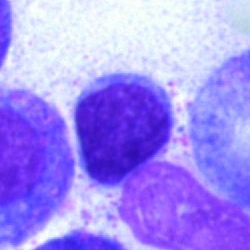
Cell type — lymphocyte.